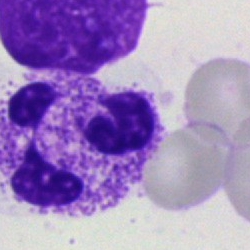 A segmented neutrophil on a bone marrow smear.